Brightfield microscopy, 40× oil immersion. Bone marrow aspirate smear: 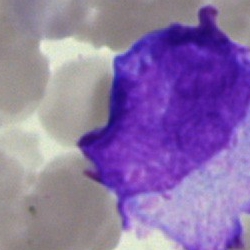
Morphology → blast cell.